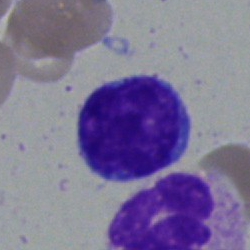

Cell type — lymphocyte.